Brightfield, 40× oil-immersion objective. Bone marrow smear.
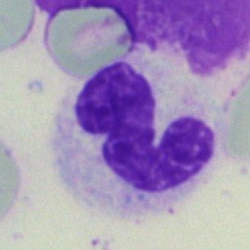Q: What type of cell is this?
A: A neutrophil (segmented).